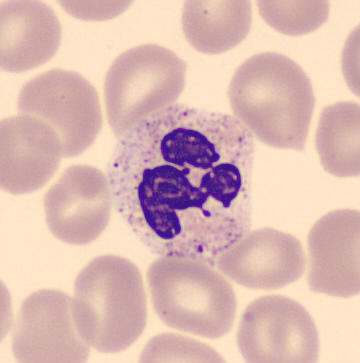
Q: Identify the cell.
A: Segmented neutrophil.

Peripheral blood film.